Field centered on one cell. MGG-stained. Bone marrow smear — 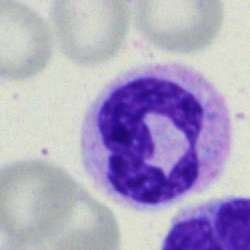

Cell type = segmented neutrophil.